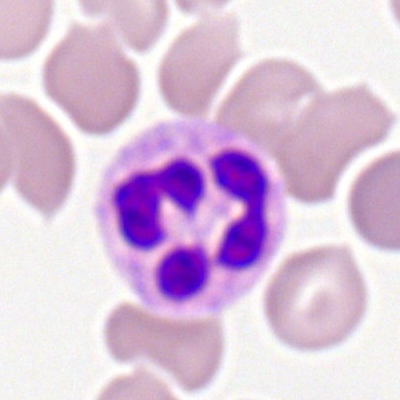

Specimen: peripheral blood film.
Classification: segmented neutrophil.